Bone marrow aspirate smear — 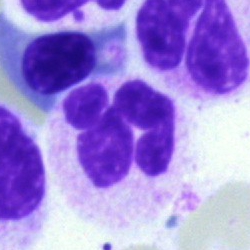 Neutrophil (segmented).